Peripheral blood smear.
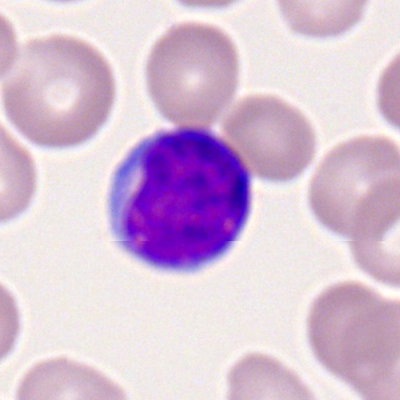Cell — typical lymphocyte.